Bone marrow aspirate smear — 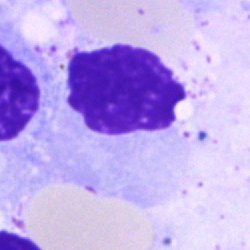
{"cell_type": "artefact"}